Bone marrow aspirate smear; Pappenheim-stained
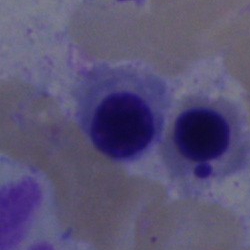 Cell — normoblast.